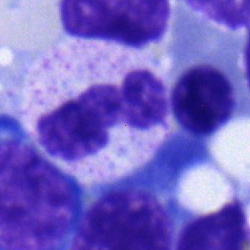

Q: What cell is this?
A: A segmented neutrophil.